Bone marrow smear · 40× oil immersion
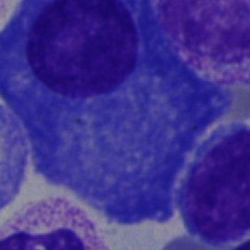 The cell type is plasma cell.